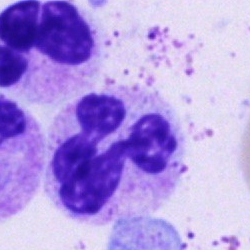Impression — neutrophil (segmented).